Peripheral blood film:
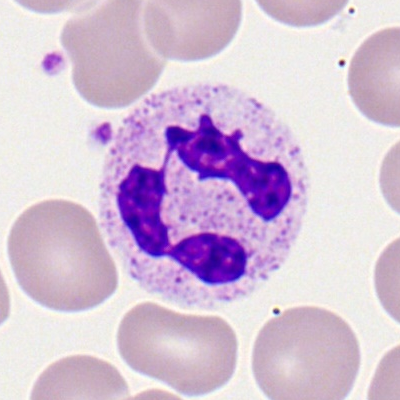Showing a segmented neutrophil.